Bone marrow aspirate smear · 250 by 250 pixels · brightfield microscopy, 40× oil immersion — 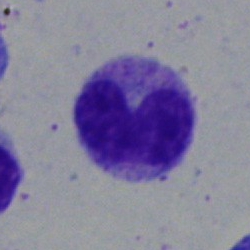
Neutrophil (band).